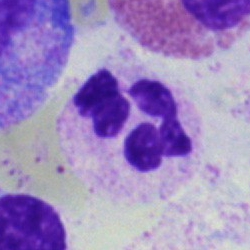A neutrophil (segmented).